Bone marrow aspirate smear: 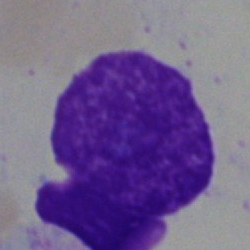
The cell shown is an artifact.